Bone marrow smear: 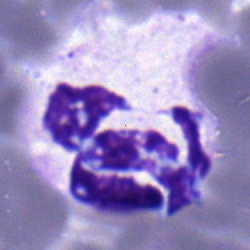

Classification — neutrophil (segmented).